Bone marrow smear. Field centered on one cell
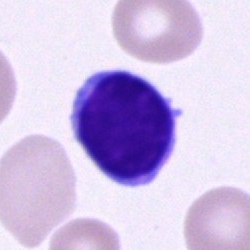
The classification is lymphocyte.